Bone marrow aspirate smear. 40× oil immersion: 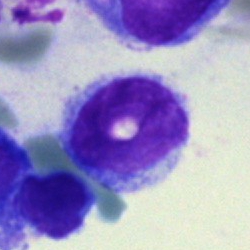The cell shown is a lymphocyte.